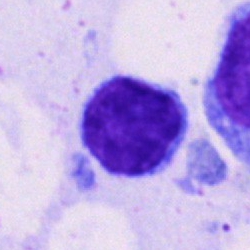 Morphological class: lymphocyte.